Bone marrow smear: 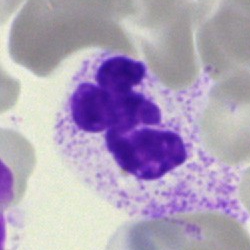

A neutrophil (segmented).